Bone marrow aspirate smear
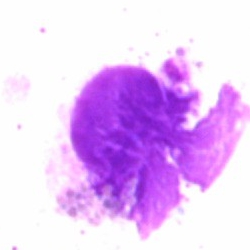

Impression — artifact.